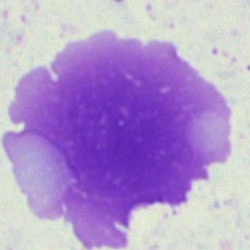 Impression — artifact.